Bone marrow smear: 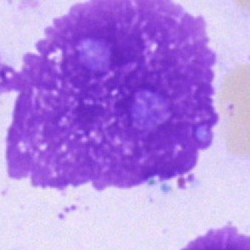

Q: What is shown here?
A: An artifact.